Bone marrow smear. Brightfield, 40× oil-immersion objective: 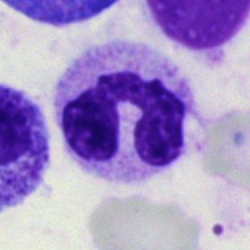
Band-form neutrophil.